May-Grünwald-Giemsa stain · bone marrow aspirate smear — 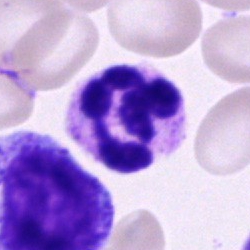
Morphological class: neutrophil (segmented).